Single-cell crop · bone marrow aspirate smear:
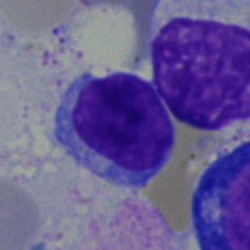Morphological class — lymphocyte.